Bone marrow aspirate smear
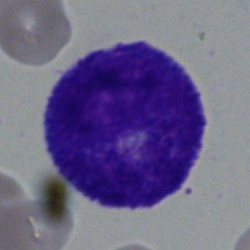

Morphology consistent with a promyelocyte.